Bone marrow smear.
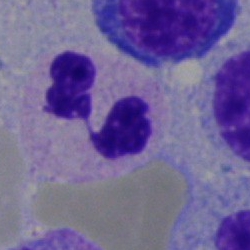Specimen: bone marrow aspirate smear.
Cell type: polymorphonuclear neutrophil.
Lineage: myeloid.